Bone marrow smear.
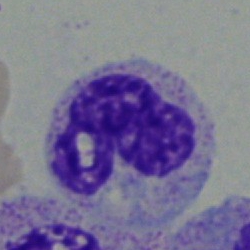 Q: What is shown here?
A: This is a neutrophil (segmented).